Peripheral blood film: 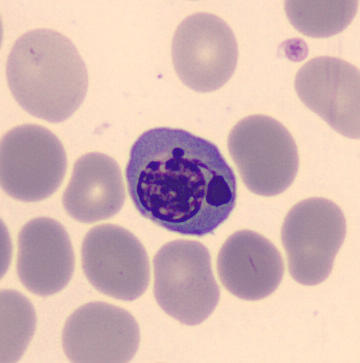Cell: nucleated red cell.